Bone marrow smear · brightfield microscopy, 40× oil immersion:
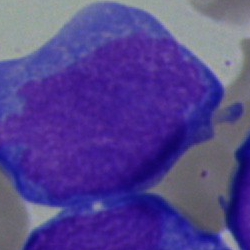This is a blast cell.